Bone marrow smear: 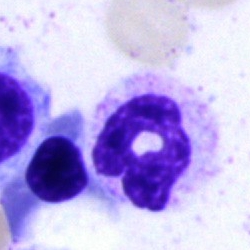

The cell shown is a segmented neutrophil.